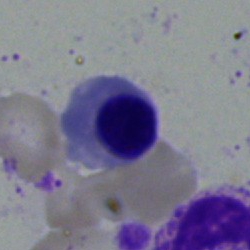 Impression → erythroblast.